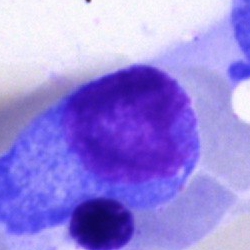

Morphology — plasma cell.